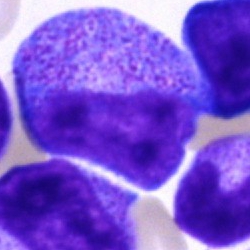

Morphology consistent with a promyelocyte.